Peripheral blood smear; brightfield, 100× oil-immersion objective: 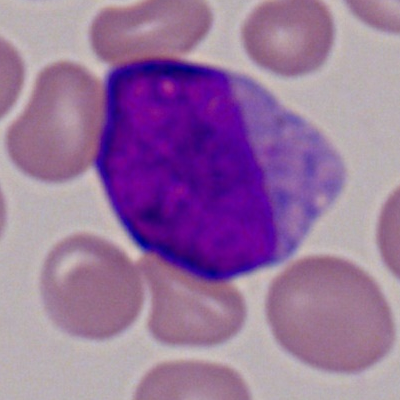 Q: Identify the cell.
A: This is a myeloblast.